Cell of interest centered in the field. Bone marrow aspirate smear
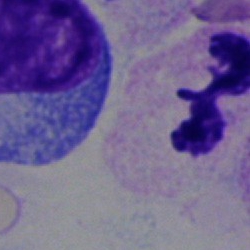
Morphology → polymorphonuclear neutrophil.